40× objective, oil immersion · bone marrow smear · 250×250 px
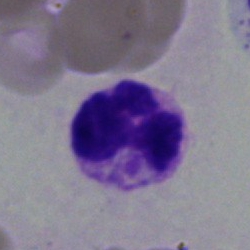 The morphological class is basophilic granulocyte.